Bone marrow aspirate smear:
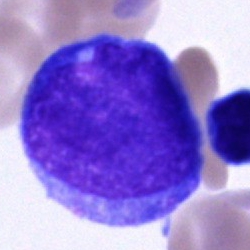

Showing a blast.